Brightfield microscopy, 40× oil immersion. Bone marrow smear:
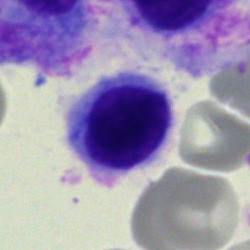Cell at the center identified as a lymphocyte.